Image size 250×250; bone marrow aspirate smear; field centered on one cell
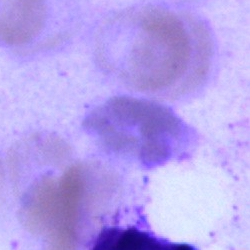

Showing an artefact.